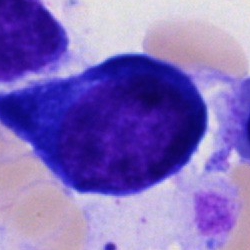A pronormoblast on a bone marrow smear.